Bone marrow aspirate smear · 40× oil immersion
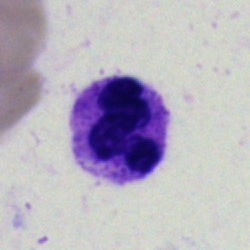
Showing a polymorphonuclear neutrophil.